Bone marrow smear · cropped around one cell:
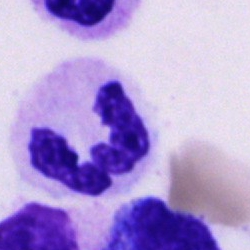
Q: Which cell type is shown here?
A: A polymorphonuclear neutrophil.